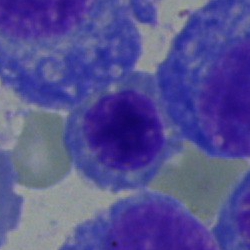 Impression — erythroblast.